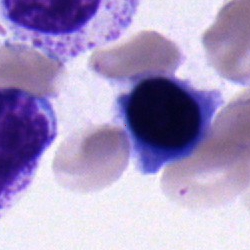 Bone marrow smear showing a nucleated red cell.